40× objective, oil immersion · bone marrow smear — 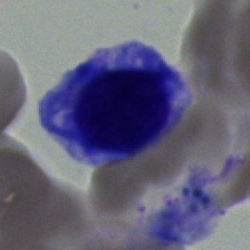 {"cell_type": "nucleated red blood cell", "lineage": "erythroid"}